Bone marrow smear — 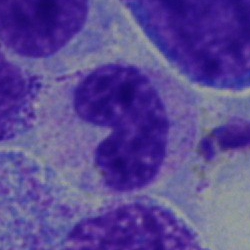Classification — band neutrophil.